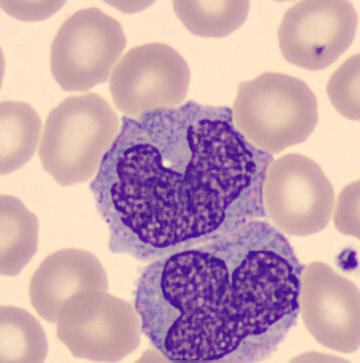

Image: MGG-stained. Peripheral blood smear.

Cell — monocyte.